Bone marrow smear — 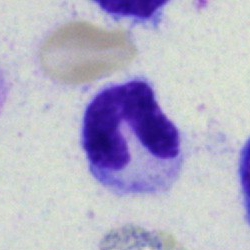

Specimen: bone marrow aspirate smear.
Classification: band-form neutrophil.
Lineage: myeloid.